Bone marrow aspirate smear; Pappenheim-stained; field centered on one cell.
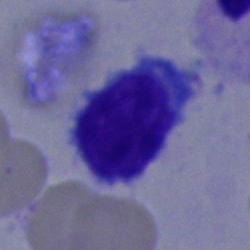
The cell type is lymphocyte.